Bone marrow aspirate smear:
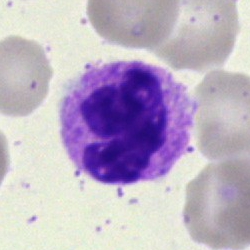Showing a neutrophil (segmented).